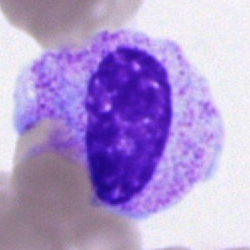This is an artefact.